Peripheral blood film; 400×400; single-cell crop:
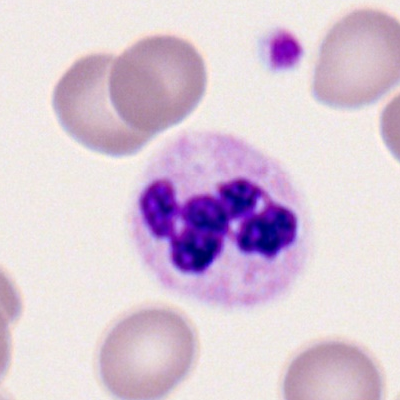Cell at the center identified as a neutrophil (segmented).